Romanowsky-type stain. Cell of interest centered in the field. Peripheral blood film — 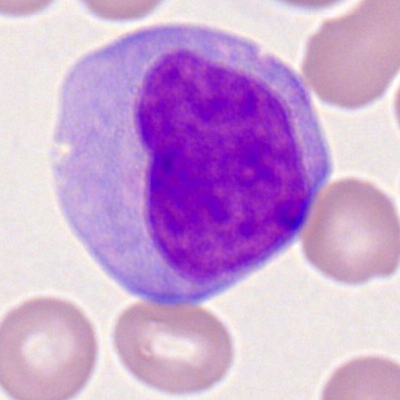

Specimen: peripheral blood smear.
Cell: monoblast.
Lineage: myeloid.